Bone marrow smear; Pappenheim-stained
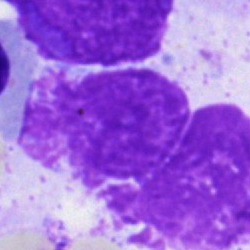
Q: What is shown here?
A: Artefact.